Bone marrow smear:
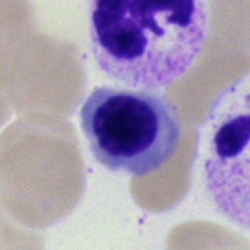{"cell_type": "nucleated red cell", "lineage": "erythroid"}